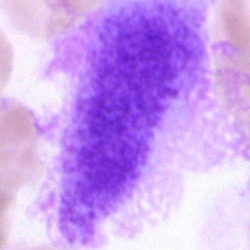
Cell — artifact.